Bone marrow smear · 40× objective, oil immersion:
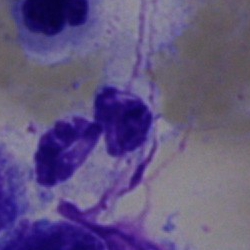
Q: Which cell type is shown here?
A: A polymorphonuclear neutrophil.